Bone marrow smear. Pappenheim-stained — 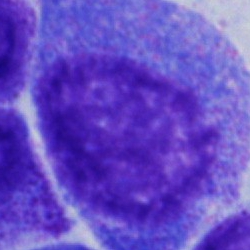
The classification is promyelocyte.